Pappenheim-stained. Bone marrow aspirate smear — 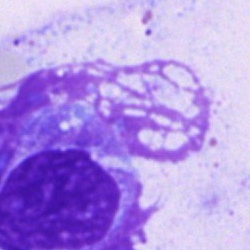

Artifact.